Bone marrow smear. 40× oil immersion — 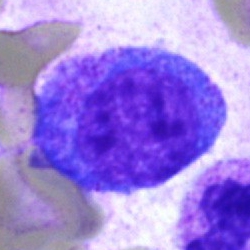

A progranulocyte.